Bone marrow smear — 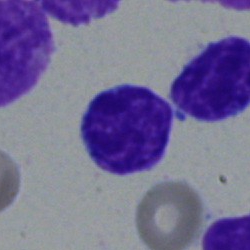
Impression → lymphocyte.